Bone marrow aspirate smear; single-cell crop:
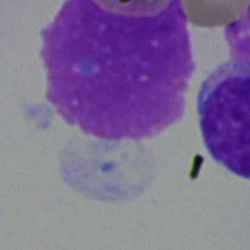 Impression → artifact.